Brightfield, 40× oil-immersion objective; bone marrow smear — 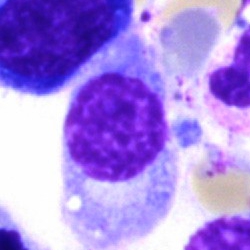
This is a plasmacyte.